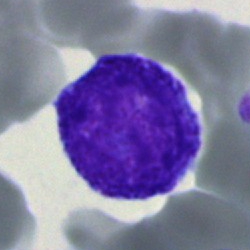

This is a blast.